May-Grünwald-Giemsa stain. 40× objective, oil immersion. Bone marrow aspirate smear: 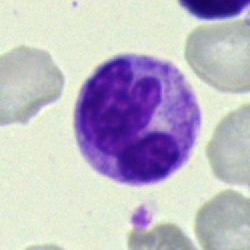

Morphology → neutrophil (segmented).